Cell of interest centered in the field; 250 by 250 pixels; bone marrow aspirate smear.
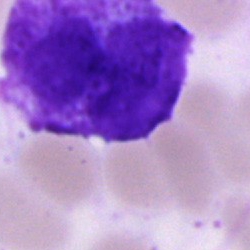

Cell at the center identified as an artifact.